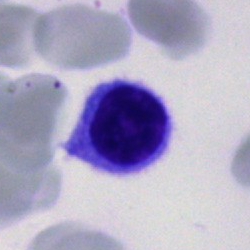 Cell at the center identified as a lymphocyte.